Bone marrow aspirate smear. Cropped around one cell — 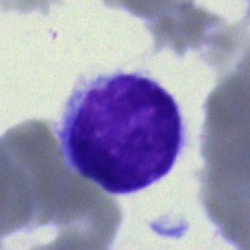
Impression → lymphocyte.